Bone marrow smear
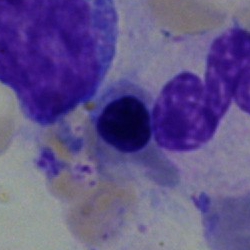
Q: What is shown here?
A: Nucleated red cell.